Bone marrow aspirate smear. May-Grünwald-Giemsa/Pappenheim stain. Cropped around one cell.
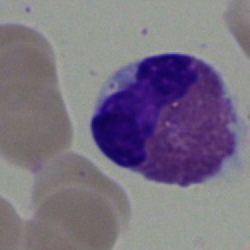 Q: Identify the cell.
A: Eosinophilic granulocyte.